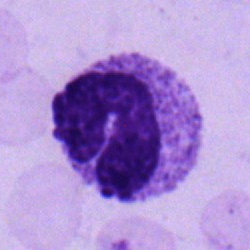
Bone marrow aspirate smear, cell at the center — stab cell.